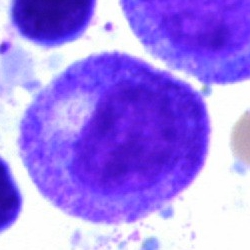 Morphology — myelocyte.